May-Grünwald-Giemsa stain; 250×250; bone marrow smear
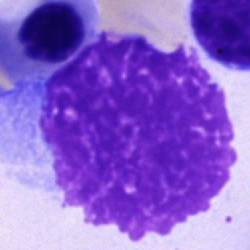

Q: What is shown here?
A: An artifact.